Bone marrow smear — 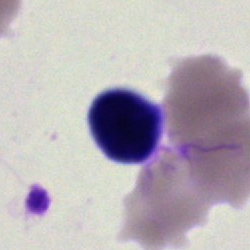

{"cell_type": "artefact"}